May-Grünwald-Giemsa/Pappenheim stain · bone marrow aspirate smear:
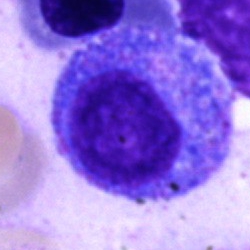
Impression — promyelocyte.